Bone marrow smear. MGG-stained. 40× objective, oil immersion:
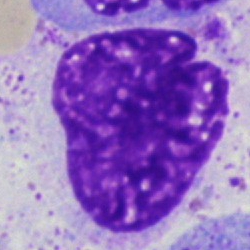
An artefact.